Peripheral blood film:
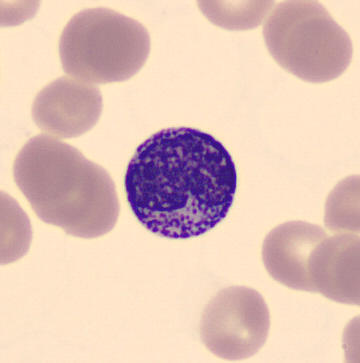The cell is myelocyte.